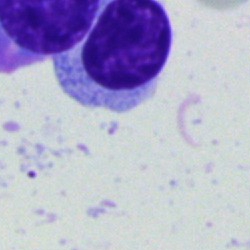

An unidentifiable cell.